250×250 · bone marrow aspirate smear.
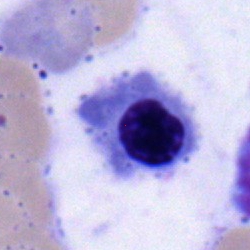
Q: What is shown here?
A: Erythroblast.